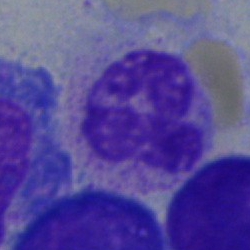 Cell type = segmented neutrophil.